250 by 250 pixels; bone marrow smear; Pappenheim-stained — 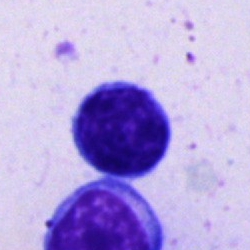 Lymphocyte.